Bone marrow smear:
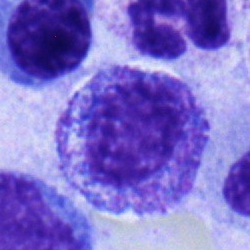 Q: Which cell type is shown here?
A: This is a myelocyte.